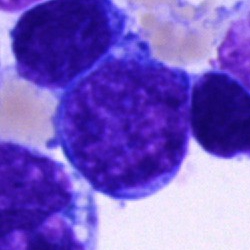 Q: What cell is this?
A: Blast.